Bone marrow smear · Pappenheim-stained — 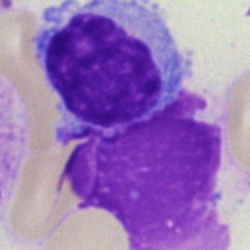 Cell type — lymphocyte.